Bone marrow aspirate smear: 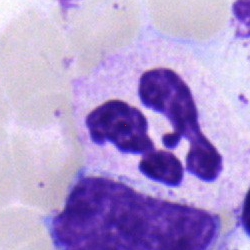
Impression → polymorphonuclear neutrophil.